Bone marrow smear:
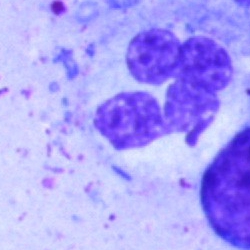

Segmented neutrophil.